Bone marrow smear · May-Grünwald-Giemsa/Pappenheim stain
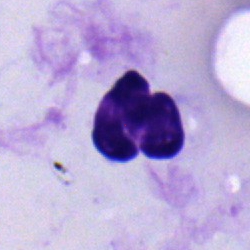

Specimen: bone marrow smear.
Cell: polymorphonuclear neutrophil.